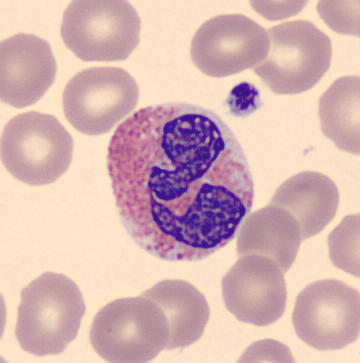{"cell_type": "eosinophilic granulocyte"}

Cropped around one cell. Peripheral blood film.